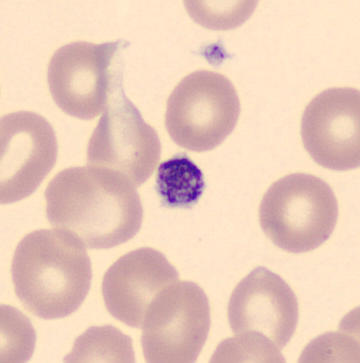 Cell type: platelet.
Peripheral blood film.